Bone marrow smear — 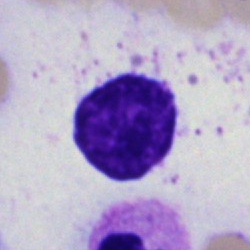
This is an artefact.